Bone marrow smear — 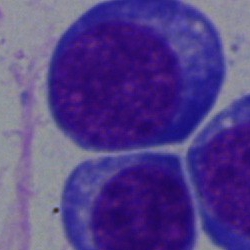The cell type is normoblast.